40× objective, oil immersion; bone marrow aspirate smear; May-Grünwald-Giemsa/Pappenheim stain: 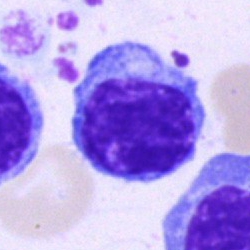
Showing a lymphocyte.